250×250 px. Cell of interest centered in the field. Bone marrow aspirate smear: 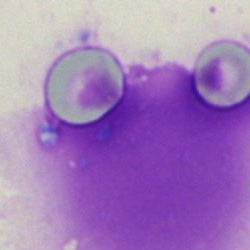 Artifact.